Bone marrow smear.
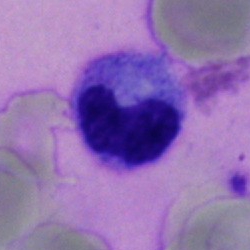
Cell type: metamyelocyte.